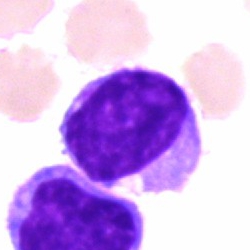
Specimen: bone marrow aspirate smear.
Classification: lymphocyte.